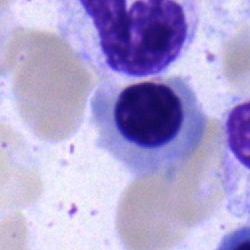

Morphology — nucleated red cell.